Bone marrow smear: 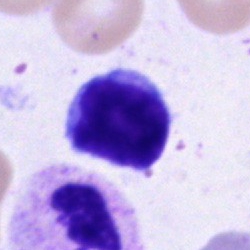

Showing a lymphocyte.